Bone marrow smear.
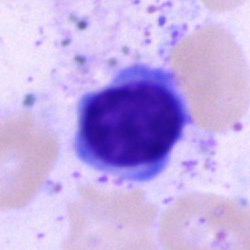 A lymphocyte.